Pappenheim-stained; bone marrow aspirate smear; 250×250 px.
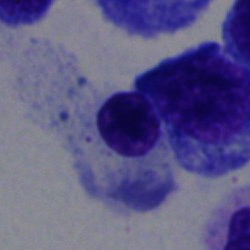 Specimen: bone marrow aspirate smear.
Morphological class: normoblast.